Bone marrow smear: 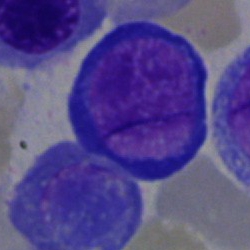Cell — pronormoblast.